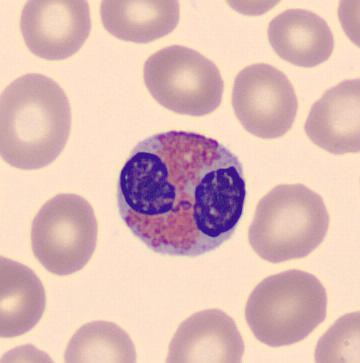 Single-cell crop; peripheral blood film; 360×363 px. This is an eosinophil.